Peripheral blood film.
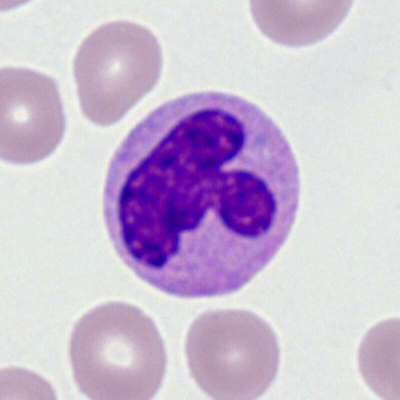This is a monocyte.